Bone marrow aspirate smear. Brightfield microscopy, 40× oil immersion.
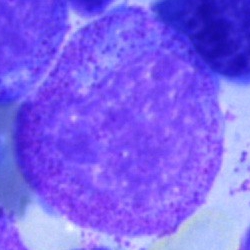
The classification is myelocyte.